Bone marrow smear — 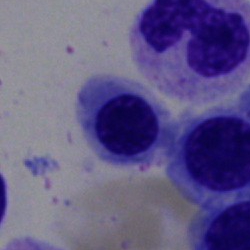
A normoblast.